Bone marrow aspirate smear. 250×250 px:
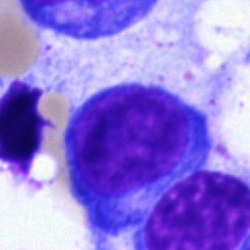

Morphological class = blast cell.